Bone marrow smear: 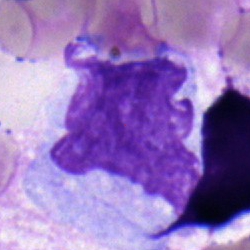Cell = monocyte.